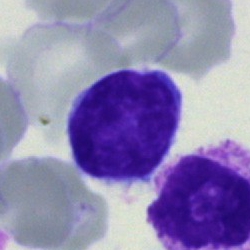
Cell type — lymphocyte.